Bone marrow smear; single-cell crop:
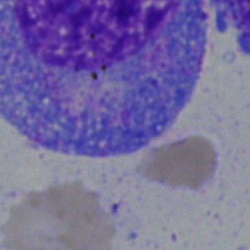Cell = progranulocyte.